Cropped around one cell; bone marrow smear: 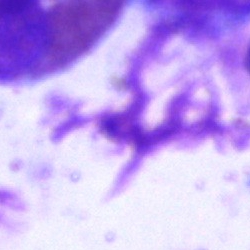Classification — artefact.